Cropped around one cell; peripheral blood film:
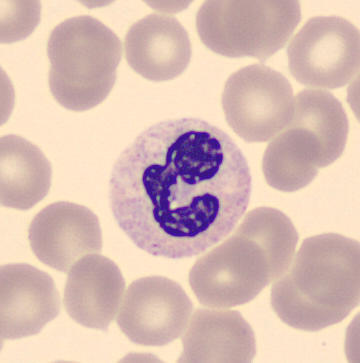
Impression — segmented neutrophil.